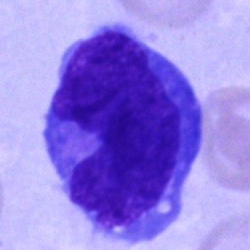Showing a blast.